Bone marrow smear.
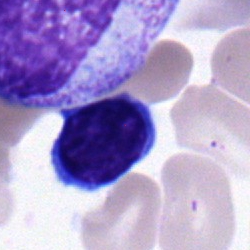
A nucleated red cell.